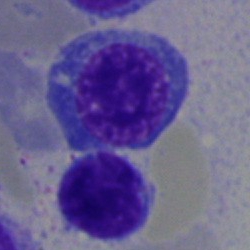

Nucleated red cell.